Peripheral blood smear; cell of interest centered in the field:
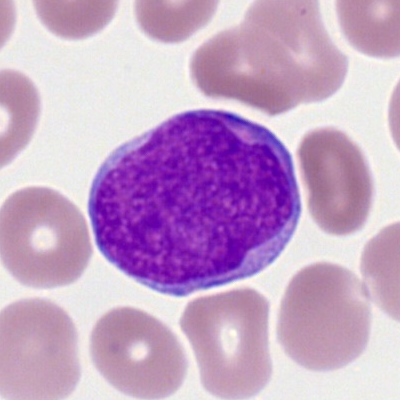

Specimen: peripheral blood smear.
Cell: myeloblast.
Lineage: myeloid.